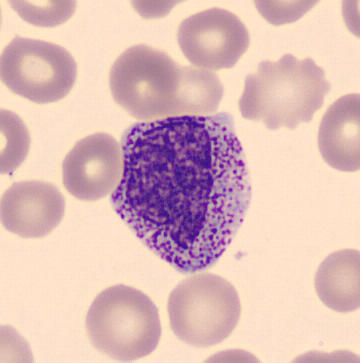Morphology consistent with a myelocyte. Preparation: Field centered on one cell. Peripheral blood film. MGG stain.